Bone marrow aspirate smear: 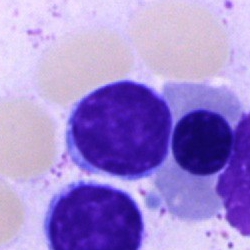
Specimen: bone marrow smear.
Cell: lymphocyte.
Lineage: lymphoid.